250×250 px; brightfield, 40× oil-immersion objective; bone marrow aspirate smear
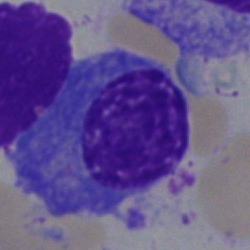Cell at the center identified as a plasmacyte.